Bone marrow smear — 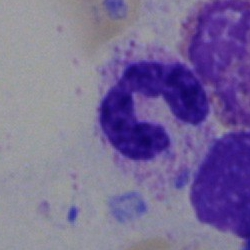
Morphology — polymorphonuclear neutrophil.